Bone marrow smear
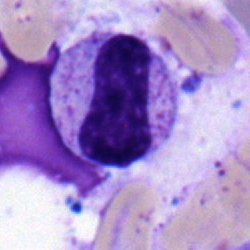 Q: Which cell type is shown here?
A: A metamyelocyte.